Bone marrow aspirate smear · Pappenheim-stained
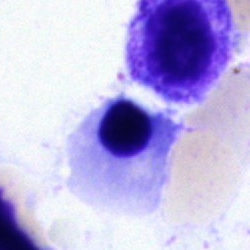
Normoblast.